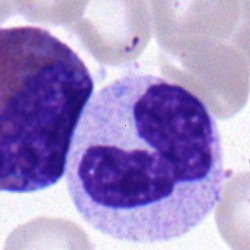
Cell type = neutrophil (segmented).